May-Grünwald-Giemsa stain · bone marrow smear
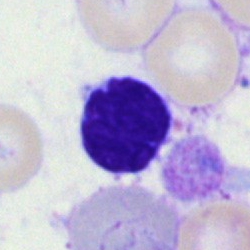 This is a lymphocyte.